Bone marrow aspirate smear: 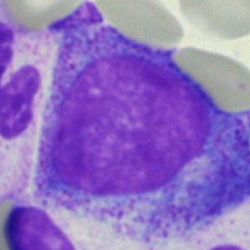
Morphological class — promyelocyte.